250×250. Bone marrow smear: 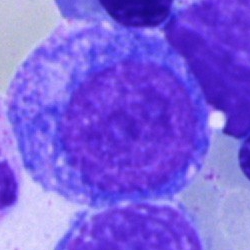

Cell at the center identified as a promyelocyte.